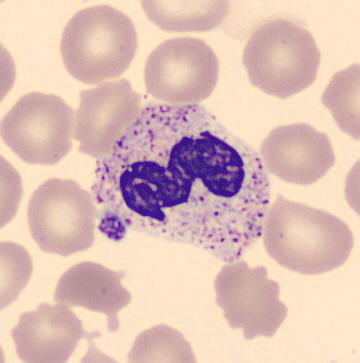
Acquisition: Peripheral blood smear.
Morphological class = band neutrophil.